Bone marrow aspirate smear — 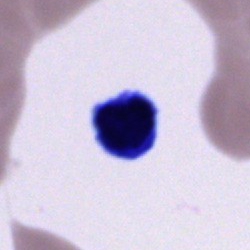
Specimen: bone marrow smear.
Cell type: unidentifiable cell.